Bone marrow smear.
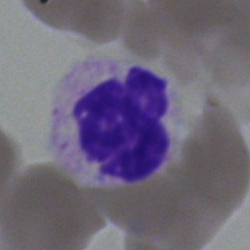
Polymorphonuclear neutrophil.